Bone marrow aspirate smear · MGG-stained: 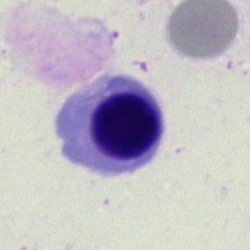

A nucleated red cell.